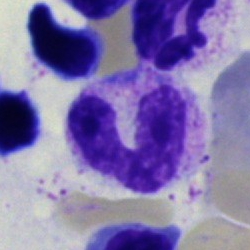
Q: Identify the cell.
A: It is a neutrophil (band).